Bone marrow smear:
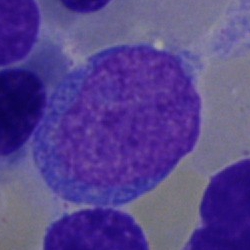
Blast.